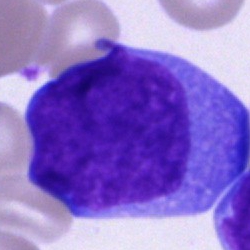Showing a blast.